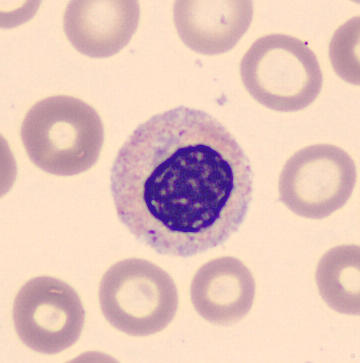 Myelocyte.

360×363 · peripheral blood smear.